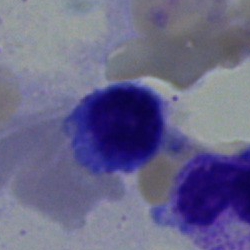

Cell at the center identified as a lymphocyte.